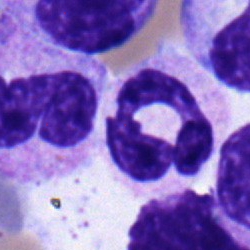This is a polymorphonuclear neutrophil.